Cropped around one cell · 250×250 · bone marrow aspirate smear:
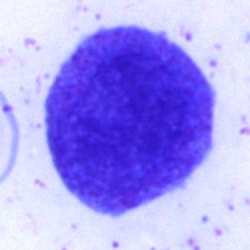

Morphological class — unidentifiable cell.